Bone marrow aspirate smear.
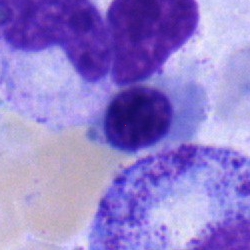

Q: Which cell type is shown here?
A: A normoblast.